Pappenheim-stained; bone marrow aspirate smear: 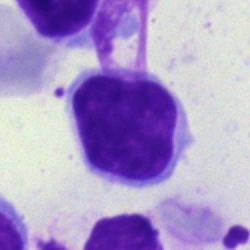{"cell_type": "lymphocyte", "lineage": "lymphoid"}